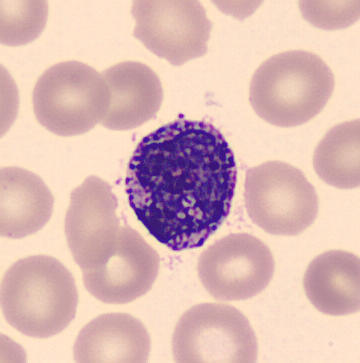
Peripheral blood smear showing a basophil.